Bone marrow aspirate smear · 250×250
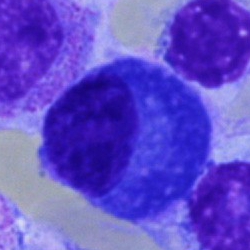The cell shown is a plasmacyte.